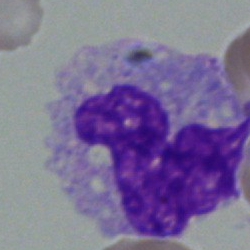
A monocyte on a bone marrow smear.